Bone marrow smear; brightfield microscopy, 40× oil immersion; 250 by 250 pixels — 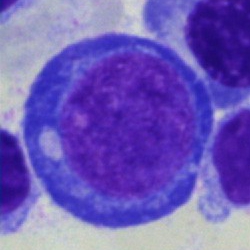
A proerythroblast.